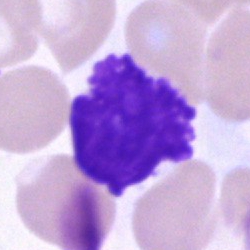

Cell = artifact.